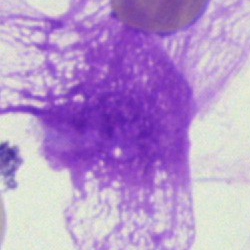
Q: What is shown here?
A: Artefact.